250×250; bone marrow smear:
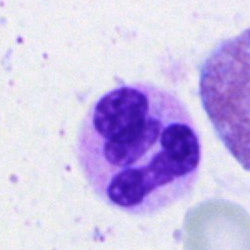 Cell — polymorphonuclear neutrophil.